Bone marrow aspirate smear — 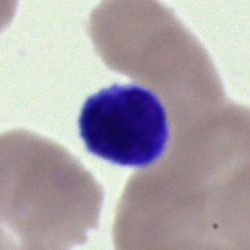 Showing an unidentifiable cell.